Bone marrow aspirate smear; brightfield microscopy, 40× oil immersion — 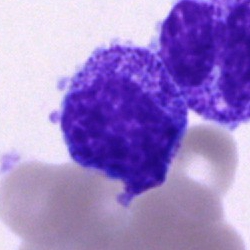Classification = artefact.